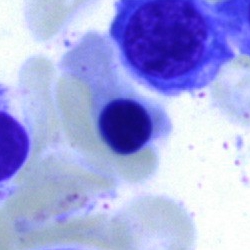 A normoblast on a bone marrow smear.